Bone marrow smear: 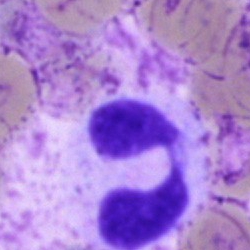

Cell type — polymorphonuclear neutrophil.